Bone marrow smear
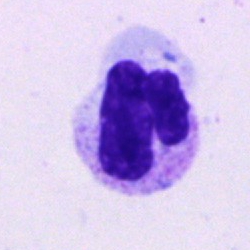

Q: Which cell type is shown here?
A: A neutrophil (segmented).